Bone marrow smear.
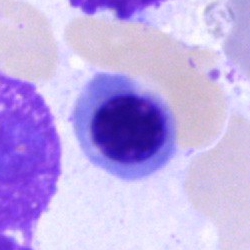
Morphology consistent with a nucleated red blood cell.